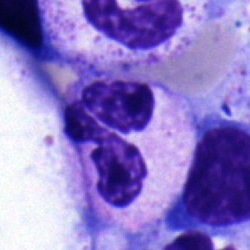 A segmented neutrophil on a bone marrow smear.